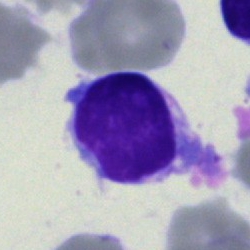 Cell type: lymphocyte.